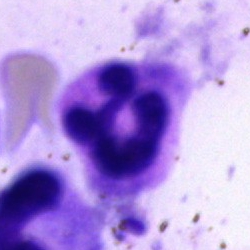

A polymorphonuclear neutrophil.